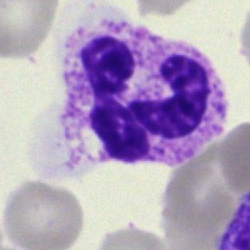 This is a polymorphonuclear neutrophil.